Bone marrow aspirate smear; 250×250 px; cropped around one cell
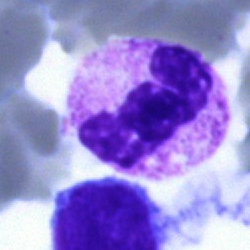Showing a segmented neutrophil.